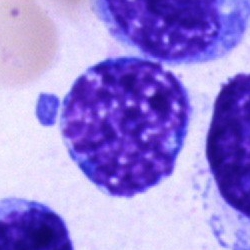
Morphology consistent with a blast cell.